Cropped around one cell · bone marrow smear
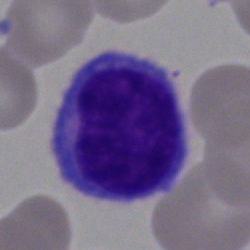Morphology consistent with a lymphocyte.